Peripheral blood film; cell of interest centered in the field
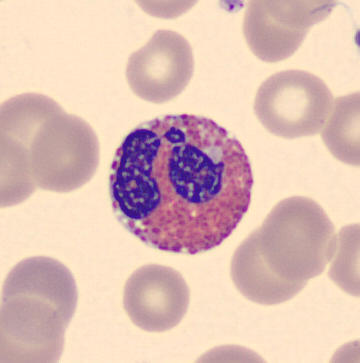 Impression → eosinophilic granulocyte.